May-Grünwald-Giemsa/Pappenheim stain · bone marrow smear:
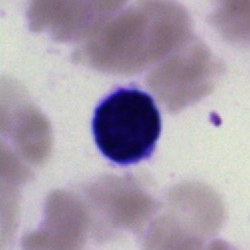
Cell = artifact.